Bone marrow aspirate smear; image size 250×250
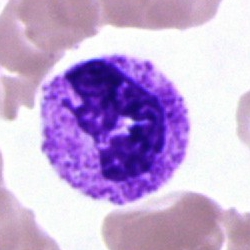
A segmented neutrophil.